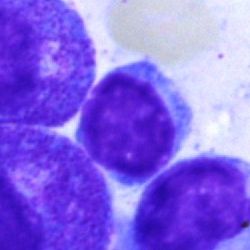The cell is lymphocyte.